Bone marrow smear · cell of interest centered in the field:
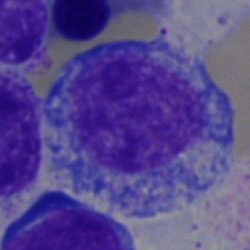

Progranulocyte.